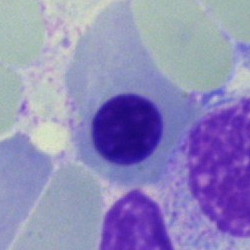

Specimen: bone marrow aspirate smear.
Morphological class: nucleated red blood cell.